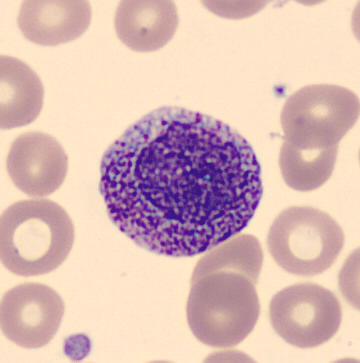
Impression → promyelocyte.
Acquisition: 360×363; peripheral blood film; CellaVision DM96.